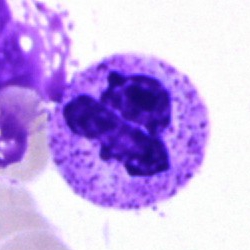
Cell at the center identified as a neutrophil (segmented).